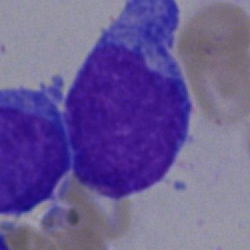
Blast.